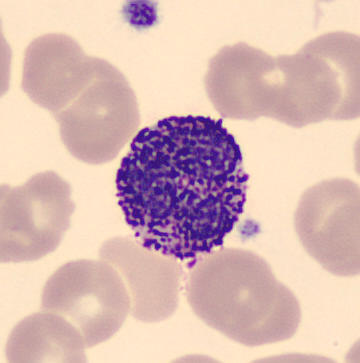

A basophilic granulocyte on a peripheral blood smear.